250×250 px. Bone marrow smear. May-Grünwald-Giemsa/Pappenheim stain
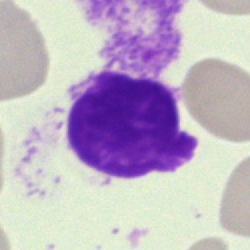The classification is unidentifiable cell.